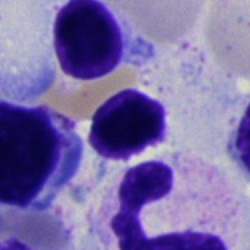

Bone marrow aspirate smear, cell at the center — artifact.